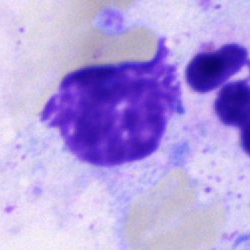{"cell_type": "artefact"}